Bone marrow smear
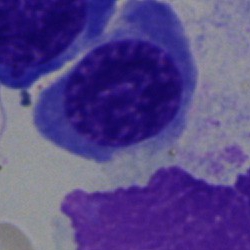 The cell is nucleated red blood cell.